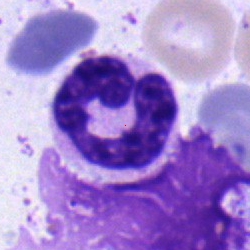 Morphological class: segmented neutrophil.